Bone marrow aspirate smear
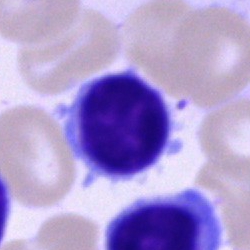

Specimen: bone marrow aspirate smear.
Morphological class: lymphocyte.